Peripheral blood film — 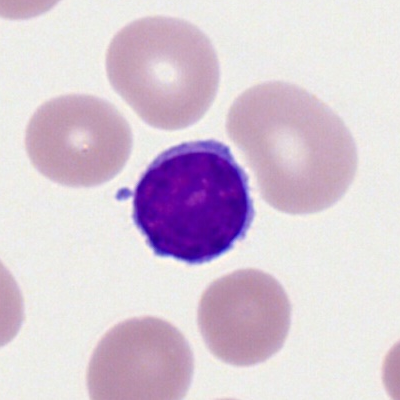{"cell_type": "lymphocyte"}